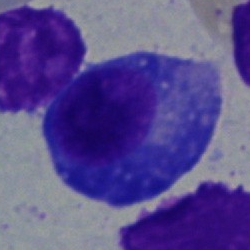

This is a plasmacyte.